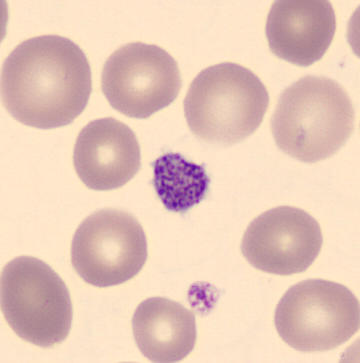Peripheral blood smear showing a platelet (thrombocyte).